Pappenheim-stained. Bone marrow aspirate smear. 250×250:
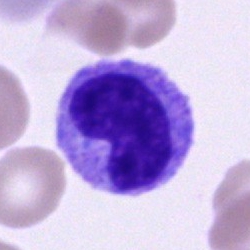

The classification is metamyelocyte.